Bone marrow smear; MGG-stained.
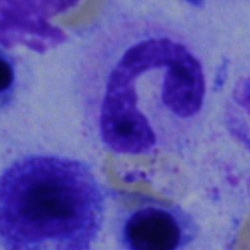

Q: Identify the cell.
A: Segmented neutrophil.